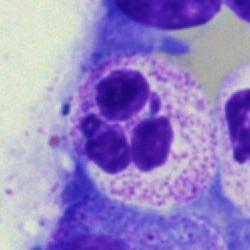

Cell type: neutrophil (segmented).